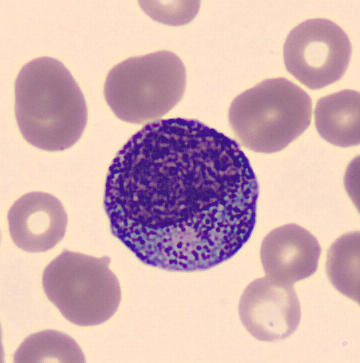Classification — promyelocyte.
Peripheral blood smear.